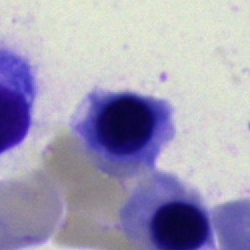The morphological class is nucleated red cell.